Bone marrow smear.
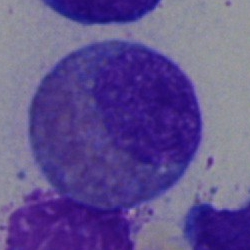Impression — eosinophilic granulocyte.